250×250 · bone marrow smear:
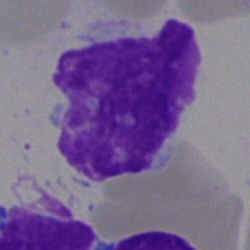

Cell type = artifact.